Bone marrow smear:
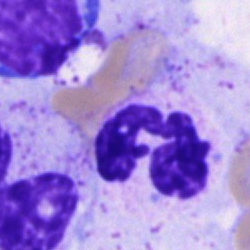Impression — neutrophil (segmented).